Bone marrow aspirate smear
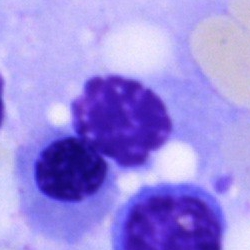The cell shown is an artifact.